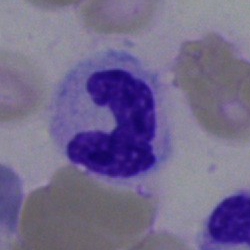 Neutrophil (segmented).